Image size 400×400; 100× oil immersion; peripheral blood smear — 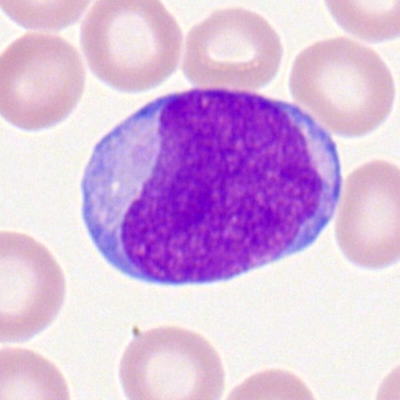The classification is myeloid blast.